Brightfield, 40× oil-immersion objective; bone marrow smear.
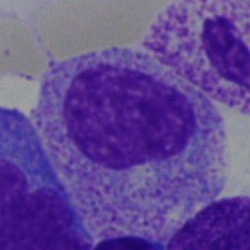
Cell: metamyelocyte.